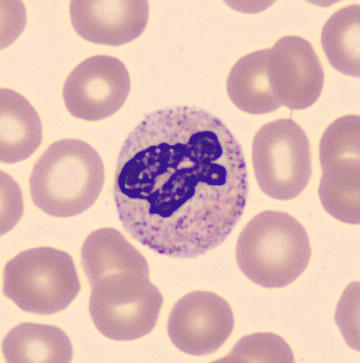 Acquisition: Peripheral blood film. Morphology consistent with a segmented neutrophil.